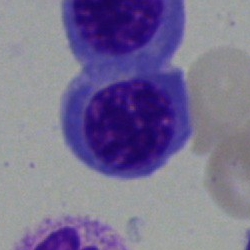

An erythroblast on a bone marrow smear.